Bone marrow smear — 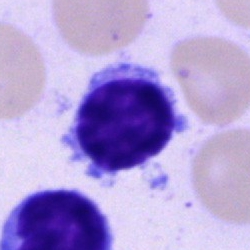 This is a lymphocyte.